May-Grünwald-Giemsa/Pappenheim stain · bone marrow aspirate smear
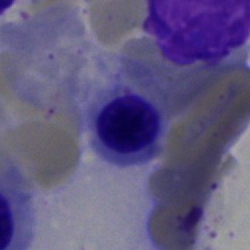
Morphology consistent with a normoblast.